Bone marrow aspirate smear:
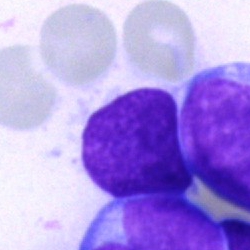 Morphological class = blast cell.